Bone marrow aspirate smear:
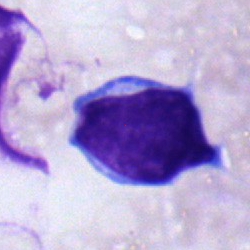

Showing a lymphocyte.